Bone marrow smear — 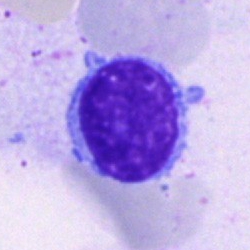

Cell type = lymphocyte.